Bone marrow aspirate smear · brightfield microscopy, 40× oil immersion
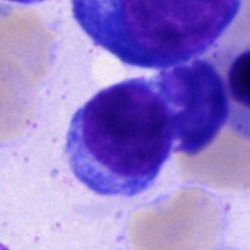

Morphology consistent with a lymphocyte.